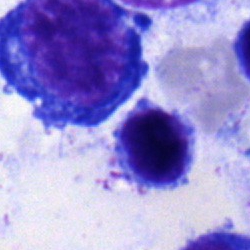

Impression → lymphocyte.